Peripheral blood film
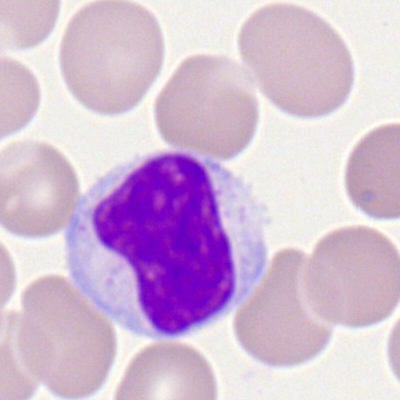 Lymphocyte.